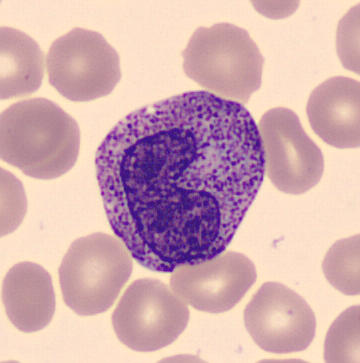

Specimen: peripheral blood film.
Cell type: metamyelocyte.
Lineage: myeloid.